Bone marrow aspirate smear:
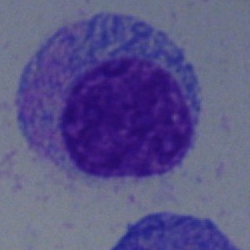Showing a myelocyte.